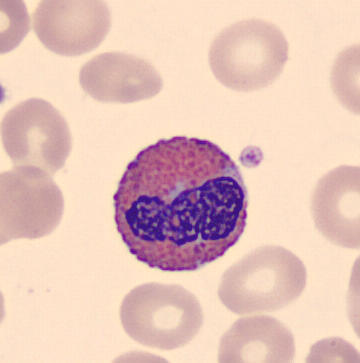

Image: Peripheral blood smear.

Morphological class: eosinophil.